Bone marrow smear.
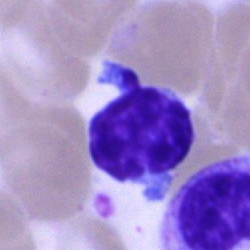This is a plasmacyte.